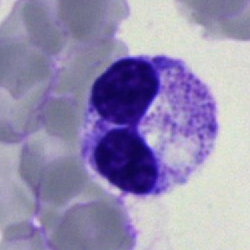
Q: What type of cell is this?
A: This is a segmented neutrophil.